Peripheral blood film — 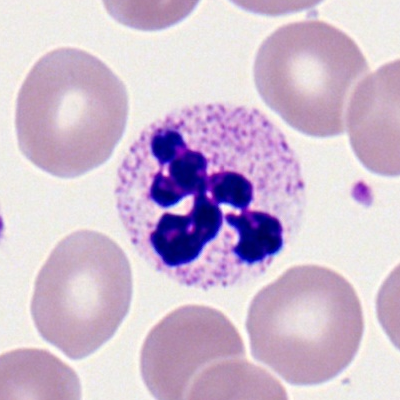 Neutrophil (segmented).